Bone marrow aspirate smear · 250 by 250 pixels:
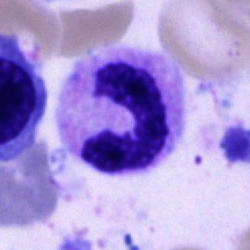Q: Which cell type is shown here?
A: This is a stab cell.